Bone marrow aspirate smear
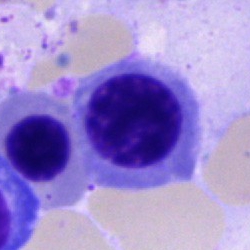

Cell — nucleated red blood cell.